Bone marrow smear:
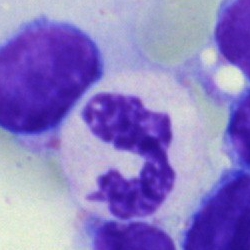

Q: What is the morphological classification of this cell?
A: This is a polymorphonuclear neutrophil.